Peripheral blood film
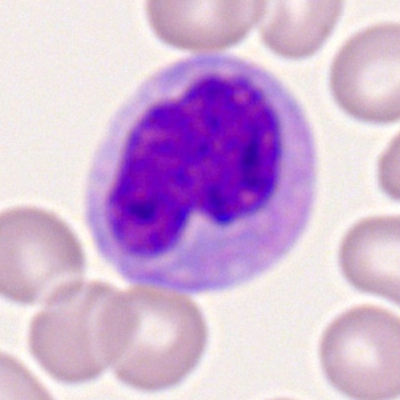Cell type — monocyte.